Peripheral blood film
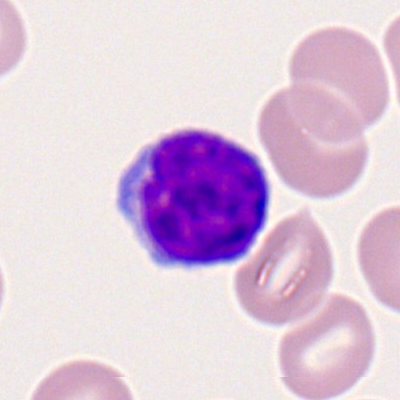Q: What is shown here?
A: Lymphocyte.